40× oil immersion · 250×250 · bone marrow smear: 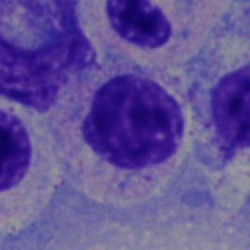 Specimen: bone marrow aspirate smear.
Cell: myelocyte.